Bone marrow aspirate smear: 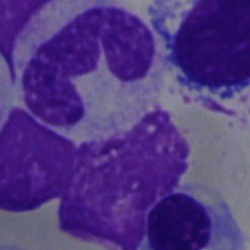Morphological class = neutrophil (segmented).